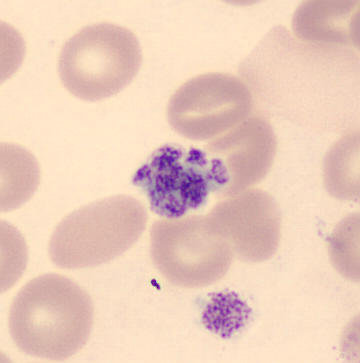

Peripheral blood smear.

Impression → platelet.